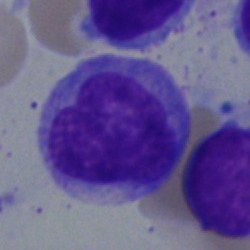
Q: What is shown here?
A: This is a monocyte.